Bone marrow aspirate smear.
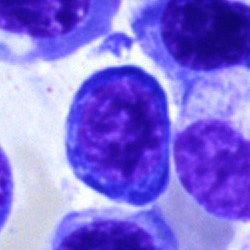

Morphology consistent with a nucleated red cell.